250×250 · bone marrow smear · MGG-stained: 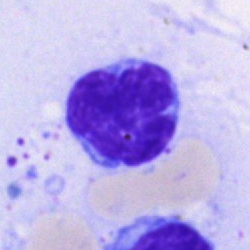Q: Which cell type is shown here?
A: Lymphocyte.